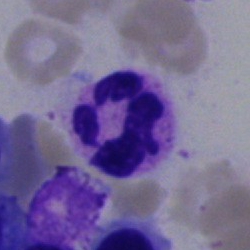 Q: Identify the cell.
A: A polymorphonuclear neutrophil.